Brightfield, 100× oil-immersion objective; cropped around one cell; peripheral blood smear:
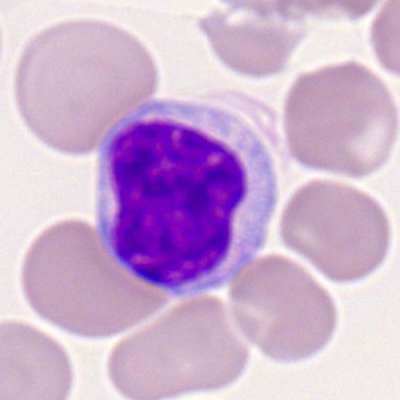Q: What cell is this?
A: A lymphocyte.